Bone marrow smear — 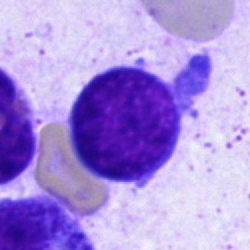
Classification: lymphocyte.